Bone marrow aspirate smear:
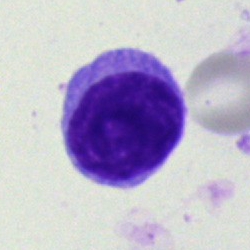
Specimen: bone marrow aspirate smear.
Morphological class: lymphocyte.
Lineage: lymphoid.